Bone marrow smear; image size 250×250 — 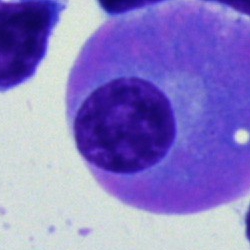
Q: Identify the cell.
A: A plasma cell.